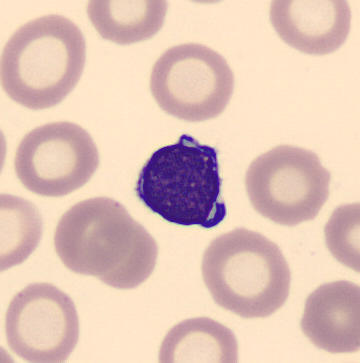 Peripheral blood film; MGG-stained.

Q: Which cell type is shown here?
A: Lymphocyte.